Bone marrow smear — 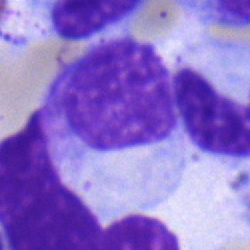 A myelocyte.